250 by 250 pixels · May-Grünwald-Giemsa stain · bone marrow smear: 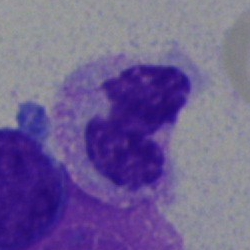
Q: What is shown here?
A: A polymorphonuclear neutrophil.